Bone marrow aspirate smear. Image size 250×250. Brightfield, 40× oil-immersion objective: 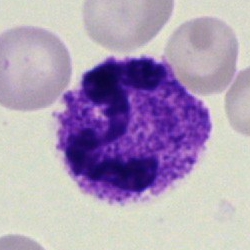Classification = segmented neutrophil.